May-Grünwald-Giemsa/Pappenheim stain; bone marrow smear.
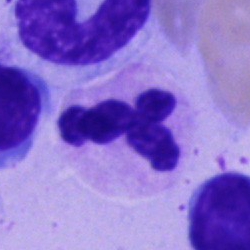
Morphology — segmented neutrophil.